250×250 · bone marrow aspirate smear:
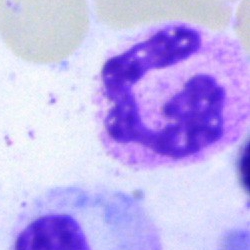The classification is polymorphonuclear neutrophil.